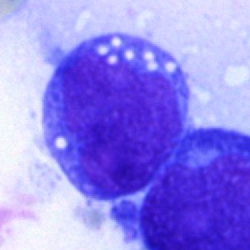Blast.